Bone marrow aspirate smear.
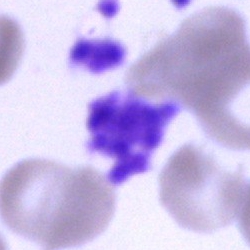Morphology consistent with an artifact.